Bone marrow smear
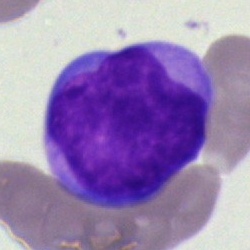Cell type — blast.